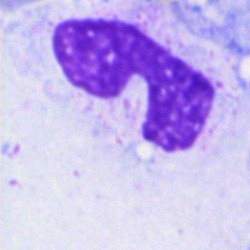
Specimen: bone marrow aspirate smear.
Cell type: artifact.